Bone marrow aspirate smear
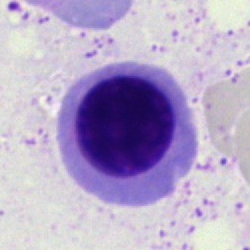

Q: What is shown here?
A: This is a normoblast.